MGG-stained · bone marrow aspirate smear
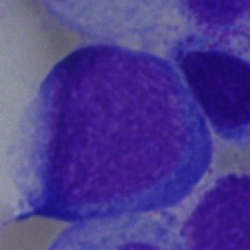 Morphology — pronormoblast.